Bone marrow aspirate smear — 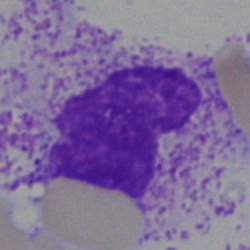Q: What is shown here?
A: It is an artifact.